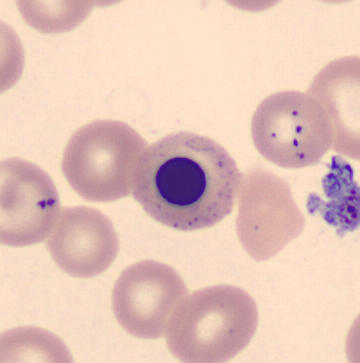 Peripheral blood smear.
Nucleated red cell.